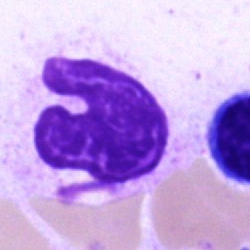

Q: What is shown here?
A: An artefact.